Peripheral blood smear
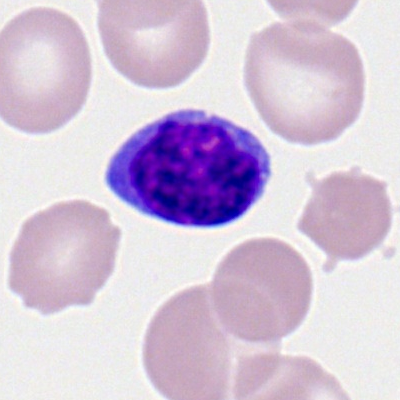

The cell shown is a typical lymphocyte.